Bone marrow smear
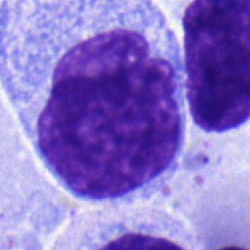 Cell type: monocyte.